Bone marrow aspirate smear; Pappenheim-stained — 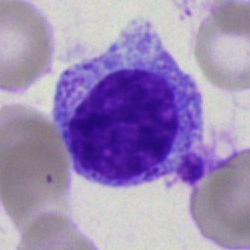
{"cell_type": "myelocyte"}